Bone marrow aspirate smear — 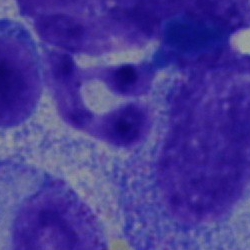

Cell: neutrophil (segmented).